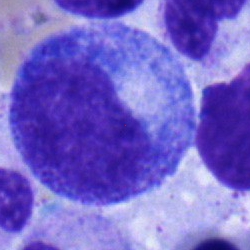

Cell type: promyelocyte.